Pappenheim-stained. Bone marrow smear. Field centered on one cell
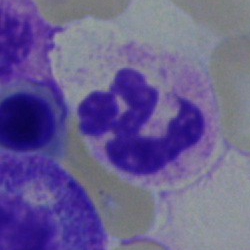 A polymorphonuclear neutrophil.